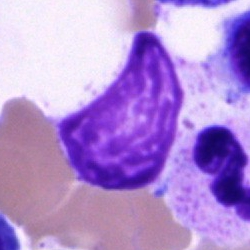The cell is artifact.